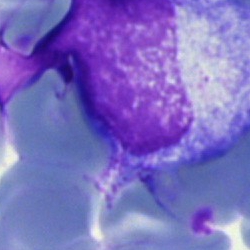Morphology → artefact.